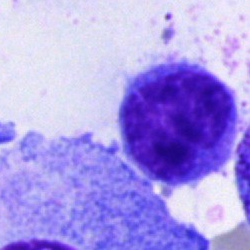

Classification — lymphocyte.